Bone marrow aspirate smear.
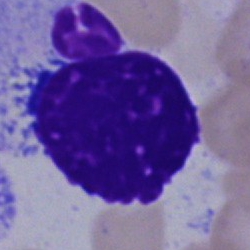
The cell is artefact.